Bone marrow aspirate smear.
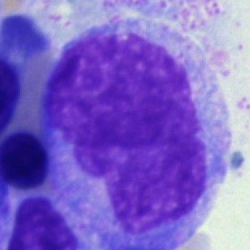Specimen: bone marrow smear.
Morphological class: monocyte.
Lineage: myeloid.